Bone marrow smear — 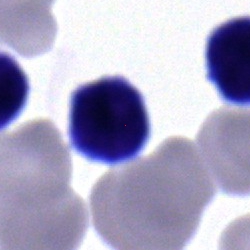Cell = lymphocyte.